Cell of interest centered in the field. Bone marrow aspirate smear: 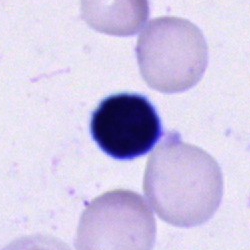 An unidentifiable cell.